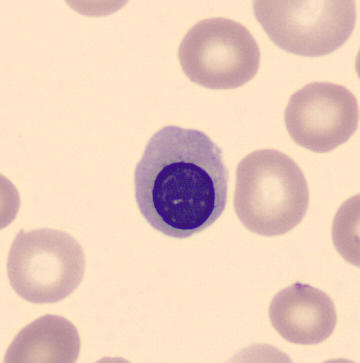

Q: Which cell type is shown here?
A: It is an erythroblast.